Peripheral blood smear · 400×400 px · 100× oil immersion:
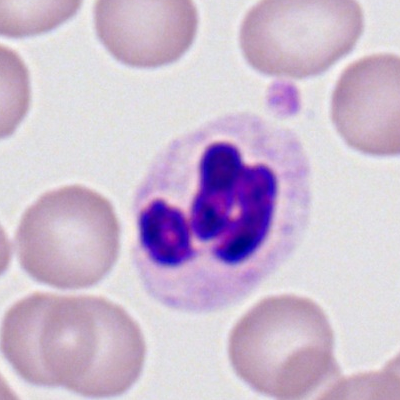 Showing a neutrophil (segmented).